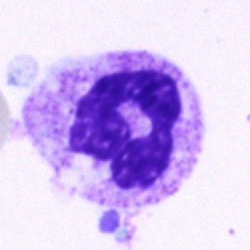

Showing a polymorphonuclear neutrophil.